Bone marrow smear: 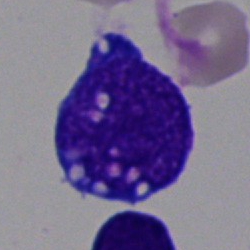
Morphology consistent with a blast cell.